Bone marrow aspirate smear.
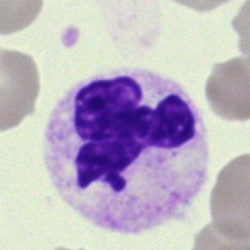

The cell is polymorphonuclear neutrophil.